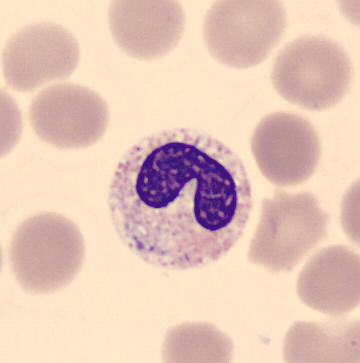
Q: What type of cell is this?
A: It is a stab cell.

Peripheral blood film.